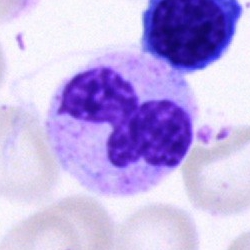
Bone marrow smear showing a neutrophil (segmented).